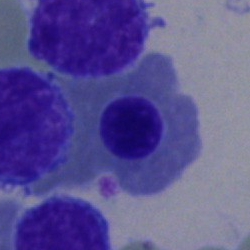
Q: What type of cell is this?
A: It is a normoblast.